Bone marrow aspirate smear. 40× objective, oil immersion. 250×250 px.
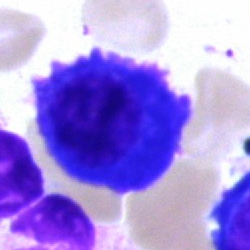
Cell type: plasma cell.